Bone marrow aspirate smear.
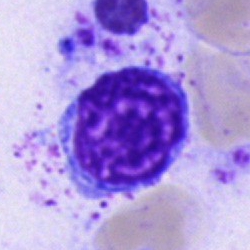
Morphological class — artefact.